Bone marrow smear; 250 by 250 pixels.
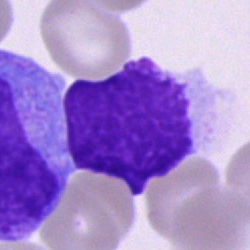
The classification is artefact.